Bone marrow aspirate smear — 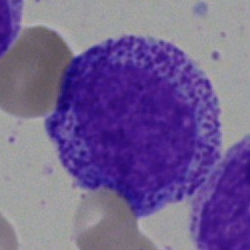A myelocyte.